Bone marrow smear — 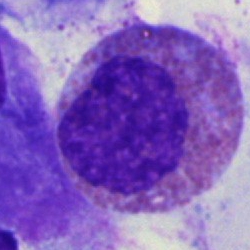
Specimen: bone marrow smear.
Morphological class: eosinophilic granulocyte.
Lineage: myeloid.